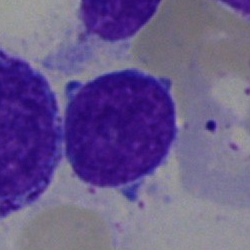 Q: What is shown here?
A: Lymphocyte.